Peripheral blood film · 360×363:
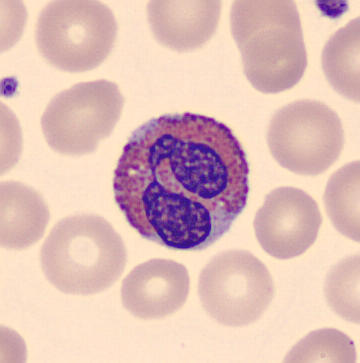 Q: What cell is this?
A: It is an eosinophilic granulocyte.